Bone marrow smear
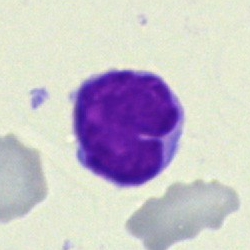 A lymphocyte.